40× oil immersion. Bone marrow smear
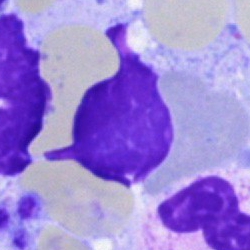 This is an artefact.